Bone marrow smear
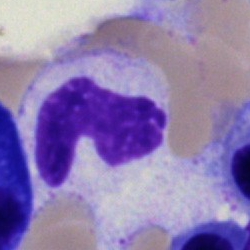
Cell: polymorphonuclear neutrophil.